Bone marrow aspirate smear: 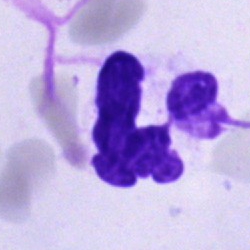Classification — artefact.